Bone marrow aspirate smear.
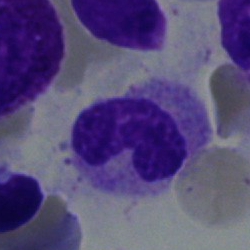
This is a band neutrophil.